Bone marrow smear: 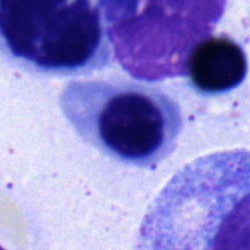Cell type — nucleated red cell.